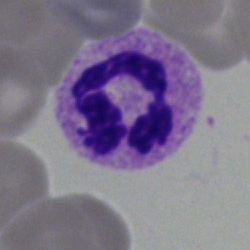
Morphology — segmented neutrophil.